Brightfield, 40× oil-immersion objective; bone marrow aspirate smear; 250 by 250 pixels:
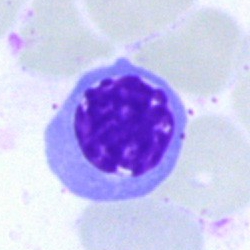

A nucleated red blood cell.